MGG-stained; bone marrow aspirate smear
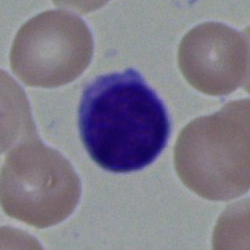

A lymphocyte.